Brightfield, 40× oil-immersion objective. Bone marrow aspirate smear.
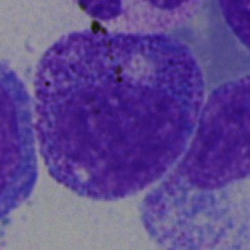

Specimen: bone marrow smear.
Cell type: myelocyte.
Lineage: myeloid.